Bone marrow aspirate smear
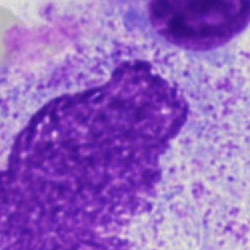

An artefact.